Bone marrow smear. 250×250:
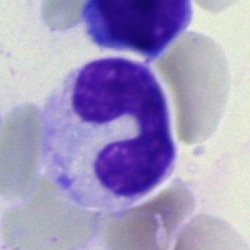
The cell is stab cell.